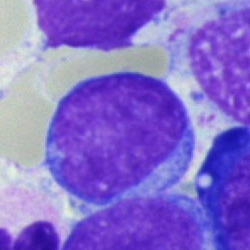
Bone marrow aspirate smear, cell at the center — blast cell.